Bone marrow smear.
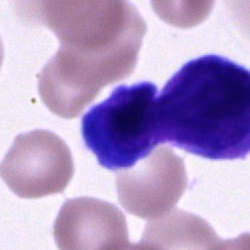 Cell = unidentifiable cell.